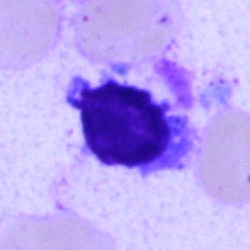

Morphological class — lymphocyte.